Bone marrow smear: 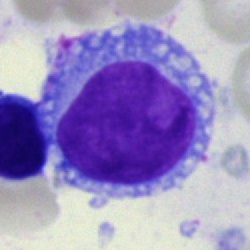
This is a blast cell.